Image size 250×250 · bone marrow smear · 40× oil immersion
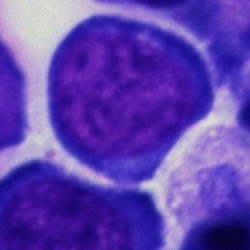 Cell type — pronormoblast.